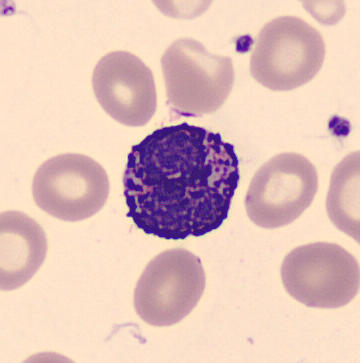
Morphology consistent with a basophilic granulocyte.

Image: Cropped around one cell. Peripheral blood smear.